Bone marrow smear — 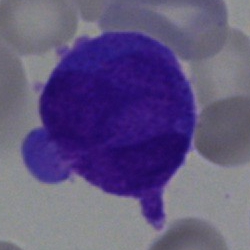
Morphological class = blast.